Bone marrow aspirate smear · MGG-stained: 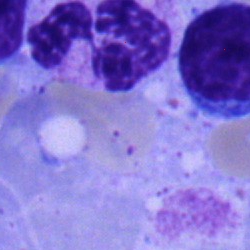
Q: Which cell type is shown here?
A: A neutrophil (segmented).